Bone marrow smear. 250×250 px. Single-cell crop:
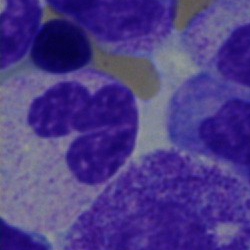This is a neutrophil (segmented).